Bone marrow aspirate smear.
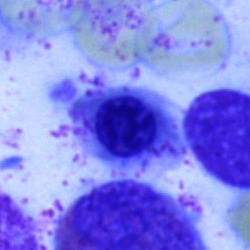
Showing a nucleated red cell.